Peripheral blood film: 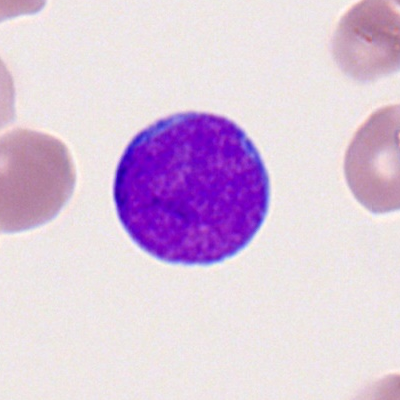 Q: Identify the cell.
A: It is a myeloid blast.